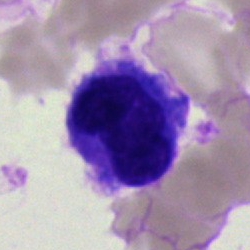
The cell shown is an artifact.